Bone marrow smear · single-cell crop:
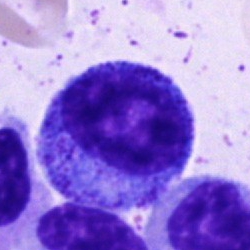Promyelocyte.